Bone marrow aspirate smear.
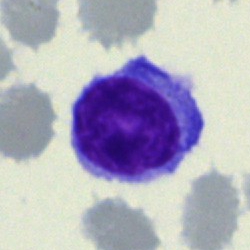 The cell shown is a lymphocyte.